Bone marrow smear: 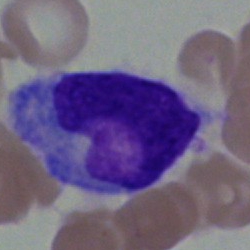Morphology → monocyte.